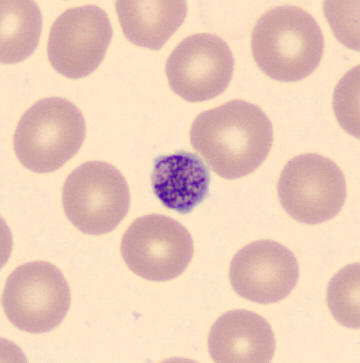
This is a platelet (thrombocyte). CellaVision DM96 digital cell image. MGG-stained. Peripheral blood smear.